Bone marrow smear: 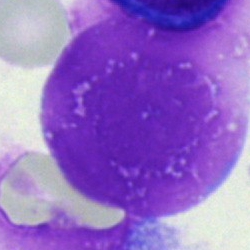 Morphological class: artifact.